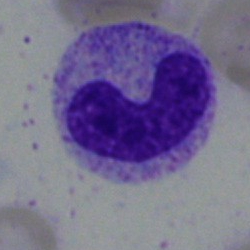A neutrophil (band) on a bone marrow smear.